May-Grünwald-Giemsa/Pappenheim stain · bone marrow aspirate smear — 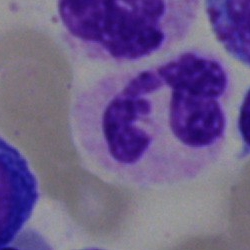 Cell = segmented neutrophil.